Single-cell crop. Bone marrow aspirate smear. 40× oil immersion.
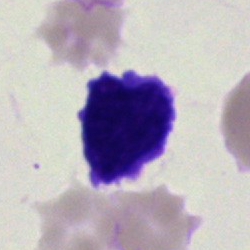
Q: Identify the cell.
A: Blast.